250×250 px · bone marrow aspirate smear · Pappenheim-stained
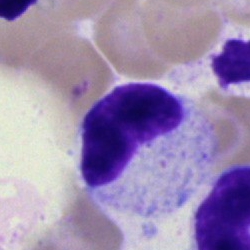 Cell at the center identified as a metamyelocyte.